Peripheral blood smear
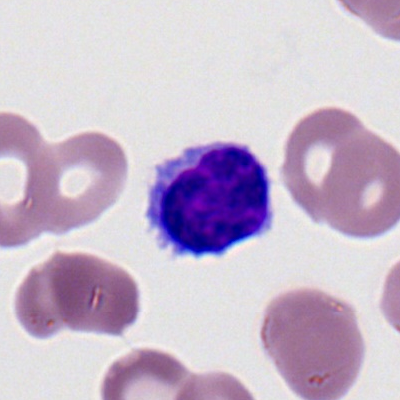 Cell at the center identified as a typical lymphocyte.